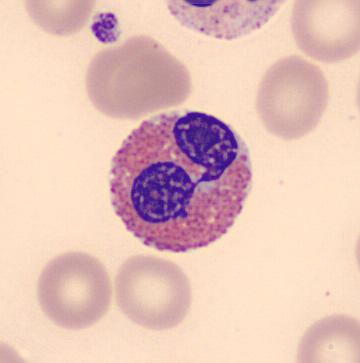

Specimen: peripheral blood smear.
Cell: eosinophil.
Lineage: myeloid.